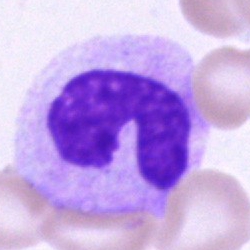

The morphological class is band neutrophil.